Pappenheim-stained. Bone marrow aspirate smear. Field centered on one cell: 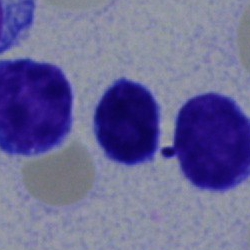
Cell type — lymphocyte.